Bone marrow aspirate smear.
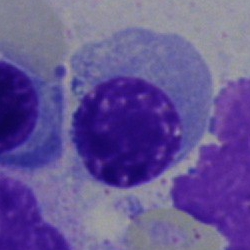
The morphological class is nucleated red blood cell.